Bone marrow aspirate smear
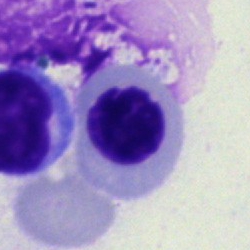The cell shown is an erythroblast.